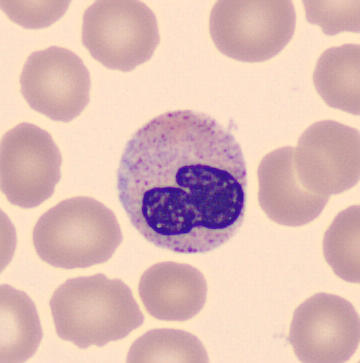
Cell — band-form neutrophil.
Acquisition: Field centered on one cell; peripheral blood smear; CellaVision DM96.